May-Grünwald-Giemsa/Pappenheim stain. Bone marrow smear:
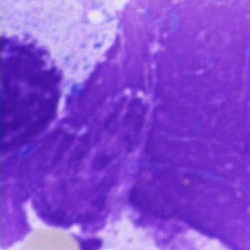 An artefact.